40× oil immersion · bone marrow smear · May-Grünwald-Giemsa/Pappenheim stain
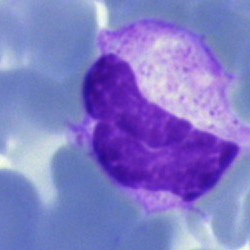 The cell is segmented neutrophil.